Bone marrow smear.
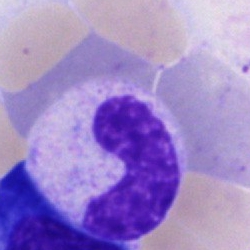

A stab cell.